Bone marrow aspirate smear: 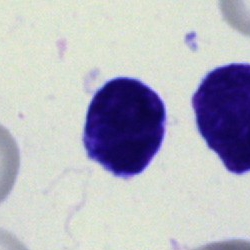
Q: What is the morphological classification of this cell?
A: This is a blast cell.